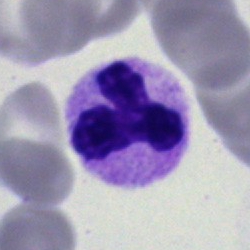 {"cell_type": "segmented neutrophil", "lineage": "myeloid"}